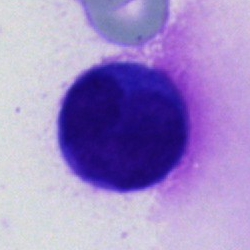

{"cell_type": "unidentifiable cell"}